Bone marrow aspirate smear:
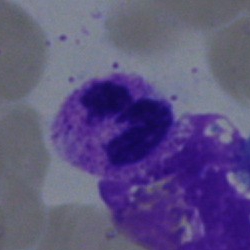

Morphology — segmented neutrophil.